Bone marrow aspirate smear.
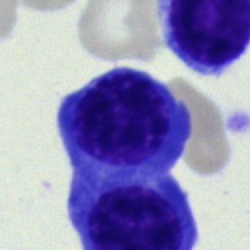 Specimen: bone marrow aspirate smear.
Classification: nucleated red cell.
Lineage: erythroid.